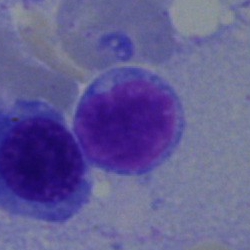

Cell type: lymphocyte.